Bone marrow smear: 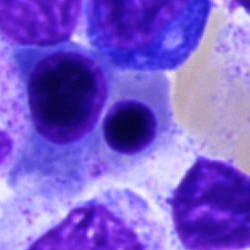 Nucleated red blood cell.